Bone marrow smear
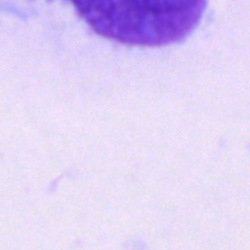 An artefact.